Bone marrow aspirate smear — 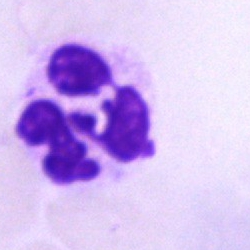 Showing a polymorphonuclear neutrophil.